Bone marrow smear — 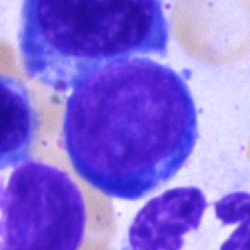Pronormoblast.